Bone marrow aspirate smear
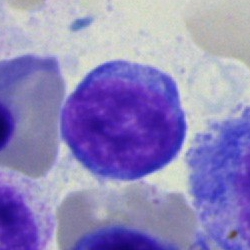

Cell: lymphocyte.